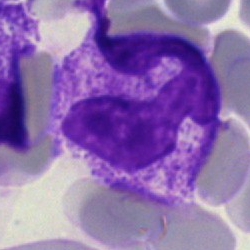

Morphological class — neutrophil (segmented).